May-Grünwald-Giemsa stain · bone marrow smear · single-cell crop
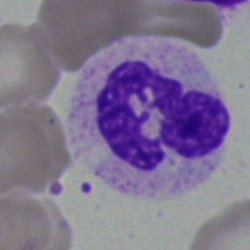Cell type = polymorphonuclear neutrophil.